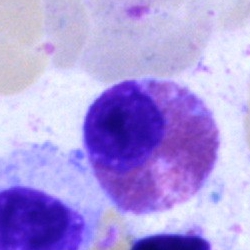

Morphology → eosinophilic granulocyte.